Bone marrow aspirate smear
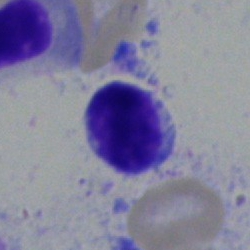

Q: What type of cell is this?
A: A lymphocyte.